Peripheral blood film; 360×363
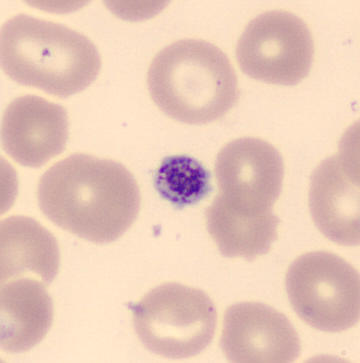
Cell type — thrombocyte.